250×250. Bone marrow smear. 40× objective, oil immersion: 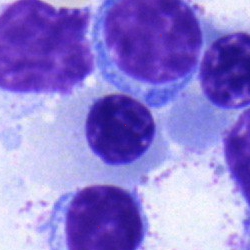This is a nucleated red blood cell.